Bone marrow aspirate smear
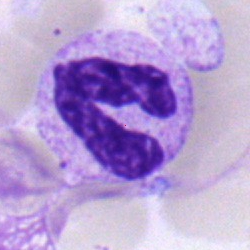

Specimen: bone marrow aspirate smear.
Cell: band neutrophil.
Lineage: myeloid.